Bone marrow aspirate smear
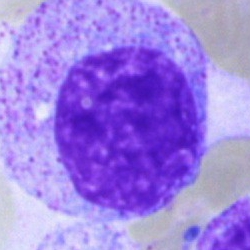 Classification: myelocyte.